Bone marrow aspirate smear: 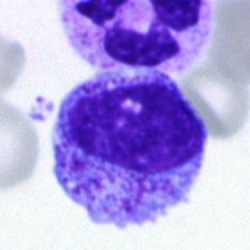

Myelocyte.